Cell of interest centered in the field. Bone marrow smear. MGG-stained.
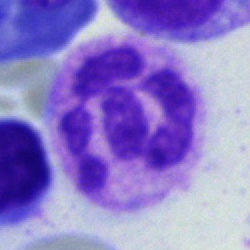Showing a segmented neutrophil.